Peripheral blood film.
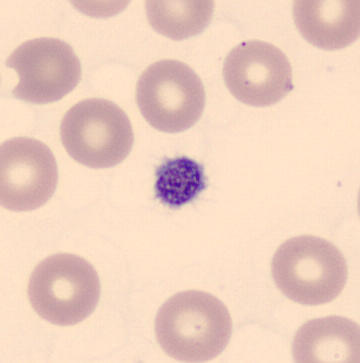 Specimen: peripheral blood film.
Morphological class: platelet.